Bone marrow smear · field centered on one cell · MGG-stained — 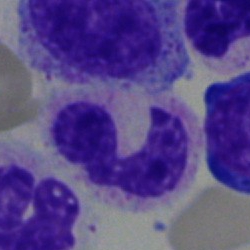Classification — band neutrophil.